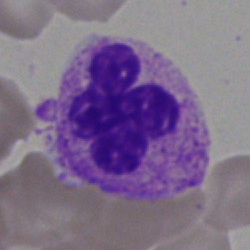 Single-cell crop from a bone marrow smear: segmented neutrophil.